Bone marrow smear:
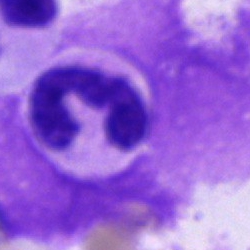Specimen: bone marrow aspirate smear.
Classification: neutrophil (segmented).
Lineage: myeloid.